Bone marrow aspirate smear.
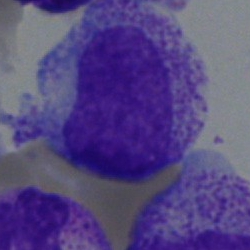

Specimen: bone marrow aspirate smear.
Classification: myelocyte.
Lineage: myeloid.